Bone marrow aspirate smear — 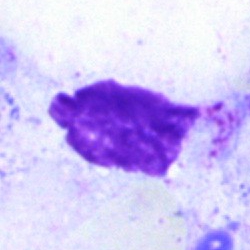Morphology consistent with an artifact.